Image size 250×250; bone marrow smear:
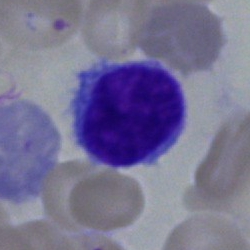 Classification — lymphocyte.